Peripheral blood smear; 100× objective, oil immersion
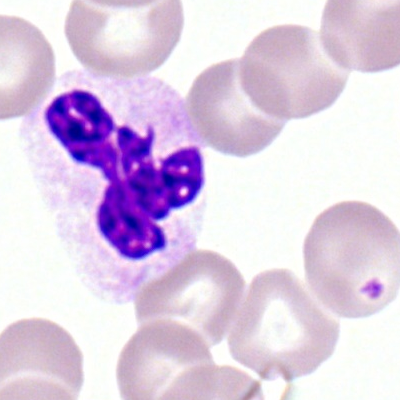

Specimen: peripheral blood smear.
Morphological class: segmented neutrophil.
Lineage: myeloid.